Bone marrow smear:
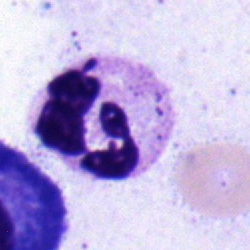 Impression → neutrophil (segmented).